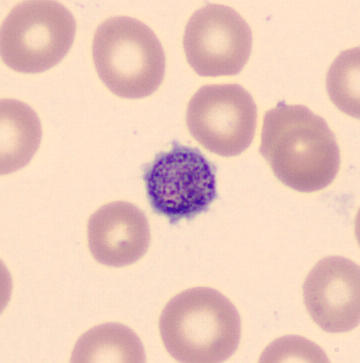

Specimen: peripheral blood film.
Classification: thrombocyte.